Bone marrow smear:
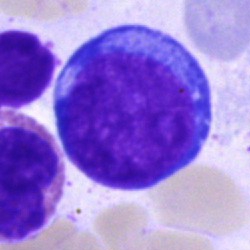

Specimen: bone marrow aspirate smear.
Morphological class: proerythroblast.
Lineage: erythroid.